Bone marrow smear: 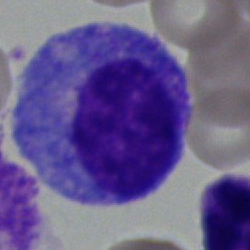

Q: Identify the cell.
A: It is a progranulocyte.